Peripheral blood smear.
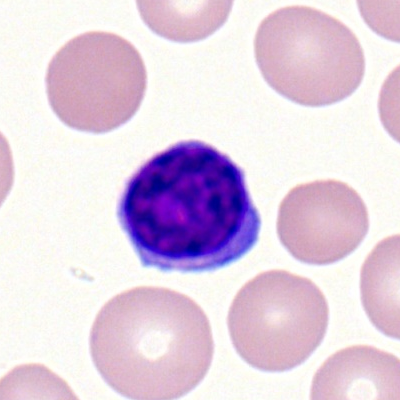

The cell type is typical lymphocyte.